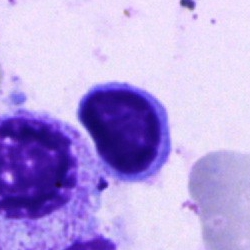
Q: What is the morphological classification of this cell?
A: This is a lymphocyte.